Bone marrow smear: 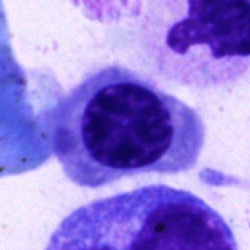Showing an erythroblast.